Bone marrow smear
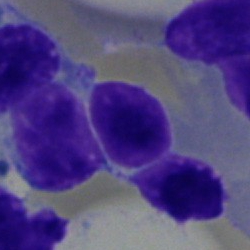

Cell: lymphocyte.